Bone marrow smear
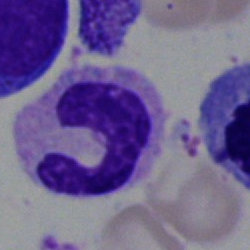 Cell type = polymorphonuclear neutrophil.